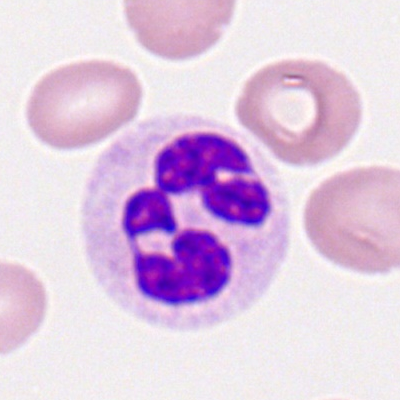 Cell at the center identified as a polymorphonuclear neutrophil.